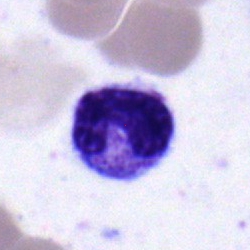
Classification — stab cell.